Peripheral blood smear; Romanowsky-type stain; brightfield, 100× oil-immersion objective — 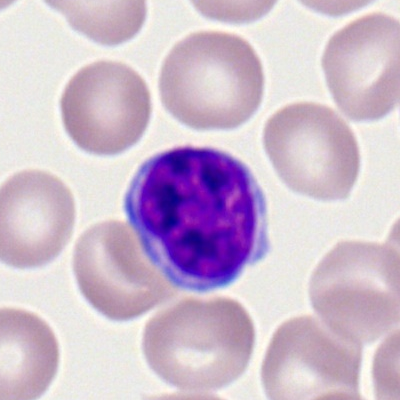Impression — typical lymphocyte.